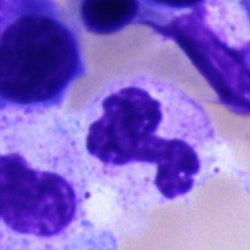 Classification: lymphocyte.